250 by 250 pixels; bone marrow smear:
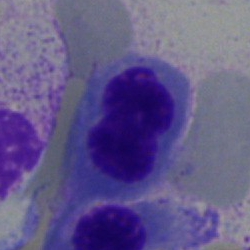Q: What cell is this?
A: Nucleated red blood cell.